MGG-stained · 250×250 px · bone marrow aspirate smear
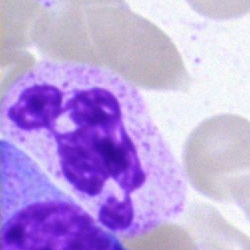Q: What type of cell is this?
A: A segmented neutrophil.